Bone marrow smear — 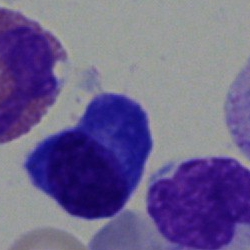
Q: What is shown here?
A: A plasma cell.